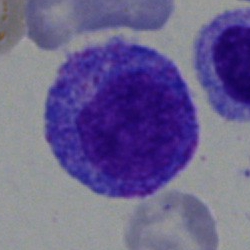Morphology — promyelocyte.